Cropped around one cell · image size 250×250 · bone marrow smear:
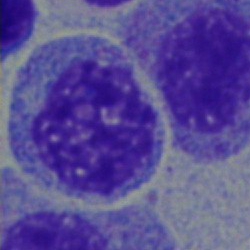 Specimen: bone marrow smear.
Cell: monocyte.